Bone marrow aspirate smear:
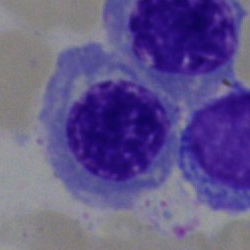 Impression — erythroblast.